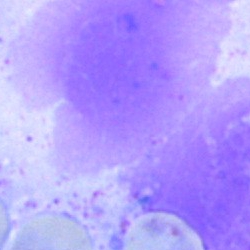 {"cell_type": "artifact"}